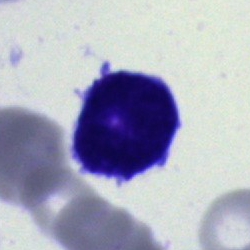

Q: What is the morphological classification of this cell?
A: A blast cell.